Bone marrow aspirate smear
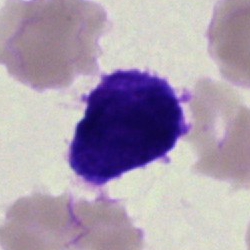 The classification is blast.